Brightfield, 40× oil-immersion objective. Bone marrow aspirate smear:
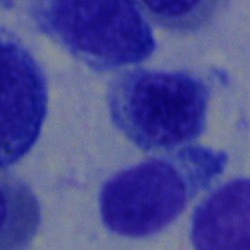 Q: What cell is this?
A: A normoblast.